250×250 px. Bone marrow aspirate smear — 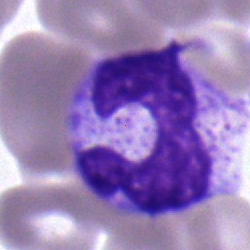

Morphology consistent with a band neutrophil.